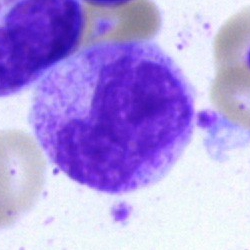{"cell_type": "metamyelocyte", "lineage": "myeloid"}